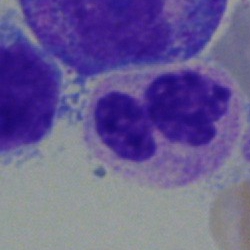 Impression → neutrophil (segmented).